Image size 250×250. Brightfield, 40× oil-immersion objective. Bone marrow aspirate smear.
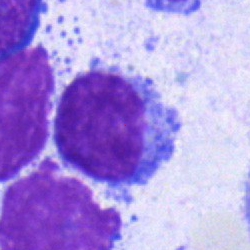
Morphological class: lymphocyte.